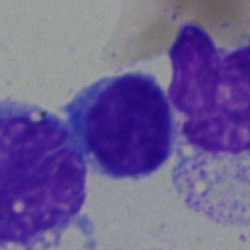The cell type is lymphocyte.